Bone marrow smear: 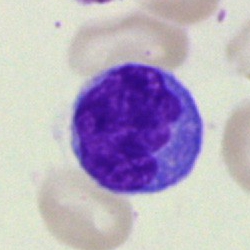

{"cell_type": "monocyte", "lineage": "myeloid"}